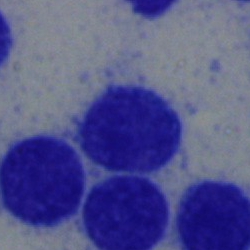Morphology → lymphocyte.